Image size 250×250 · bone marrow aspirate smear.
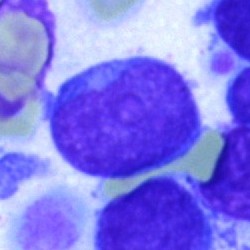 A blast.